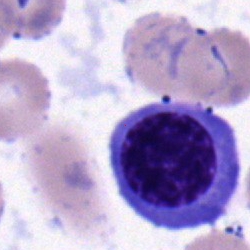 Single-cell crop from a bone marrow smear: nucleated red cell.